Bone marrow smear.
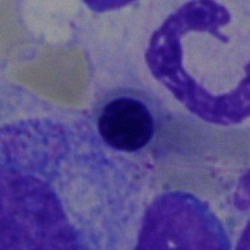

Nucleated red blood cell.